Bone marrow aspirate smear.
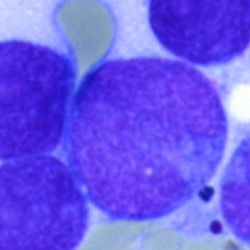

Cell — blast.